Brightfield, 40× oil-immersion objective. Bone marrow smear.
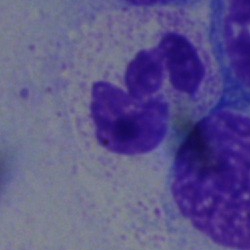 {"cell_type": "neutrophil (segmented)", "lineage": "myeloid"}